Bone marrow aspirate smear:
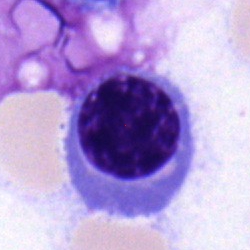{"cell_type": "nucleated red blood cell", "lineage": "erythroid"}